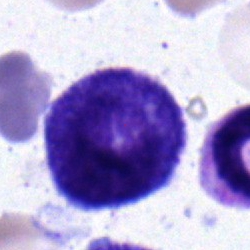

Impression → promyelocyte.